Bone marrow aspirate smear.
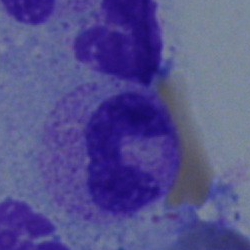 Cell type = band neutrophil.